Bone marrow aspirate smear — 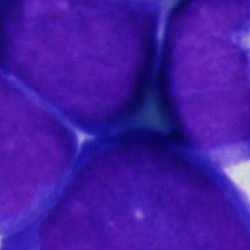

Cell type: blast.